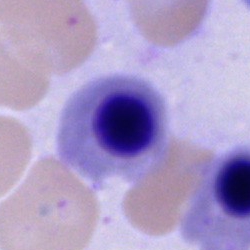
Impression — nucleated red blood cell.